Bone marrow smear; 40× objective, oil immersion.
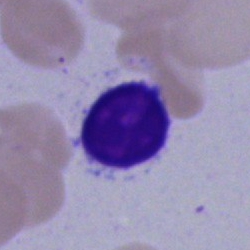

Showing an artefact.